Cell of interest centered in the field. Bone marrow aspirate smear.
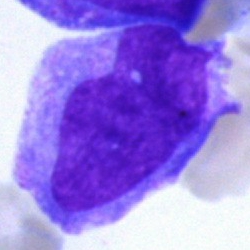

Morphology consistent with a blast.